Bone marrow aspirate smear — 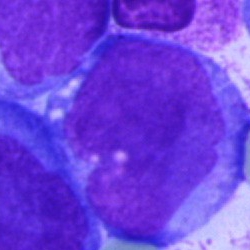This is a blast.